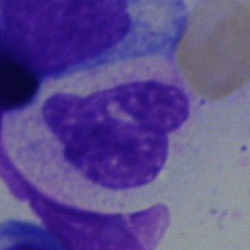 Cell = neutrophil (segmented).